Bone marrow smear; Pappenheim-stained
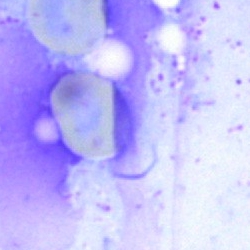 {"cell_type": "artefact"}